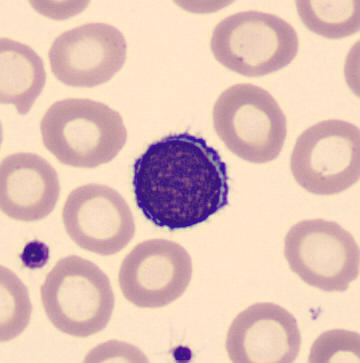 This is a lymphocyte.
Peripheral blood smear.